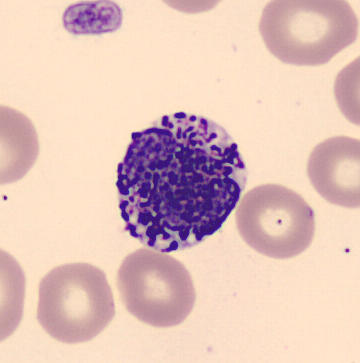{"cell_type": "basophilic granulocyte", "lineage": "myeloid"}